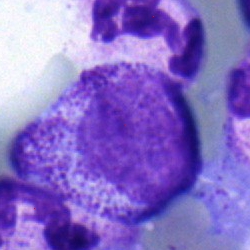 This is a myelocyte.